40× oil immersion. Bone marrow aspirate smear
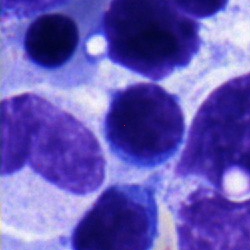 The cell shown is a lymphocyte.